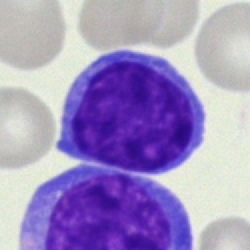

The cell shown is a lymphocyte.